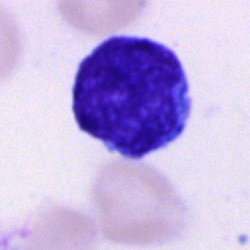 Morphology — lymphocyte.